40× oil immersion. Bone marrow aspirate smear. 250×250 px — 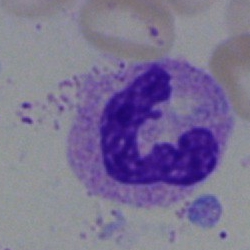 Morphology → neutrophil (segmented).